Bone marrow smear.
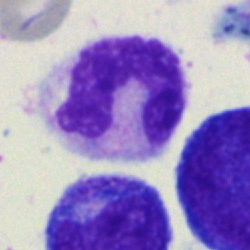
Morphology — segmented neutrophil.